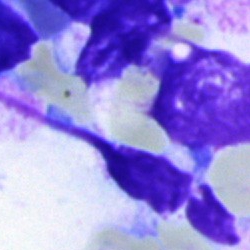Morphology consistent with an artifact.